Bone marrow aspirate smear.
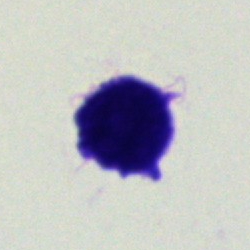Impression — artifact.